Peripheral blood smear
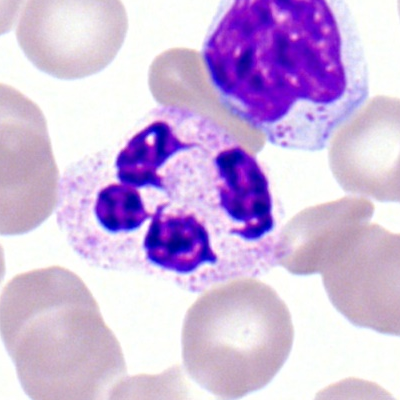

This is a polymorphonuclear neutrophil.